Bone marrow smear
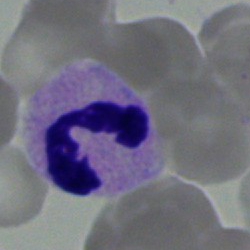

Showing a neutrophil (segmented).